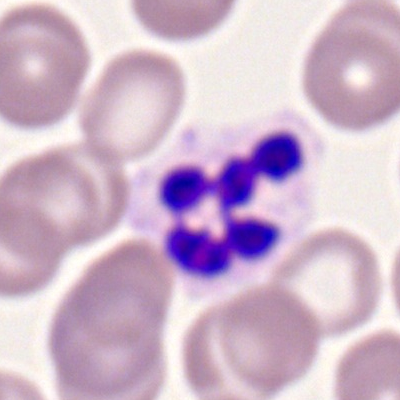

Impression → neutrophil (segmented).